Bone marrow aspirate smear — 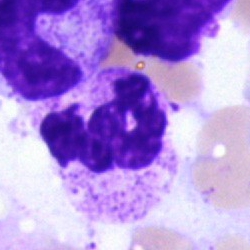 A neutrophil (segmented).